Image size 250×250 · bone marrow smear · May-Grünwald-Giemsa/Pappenheim stain
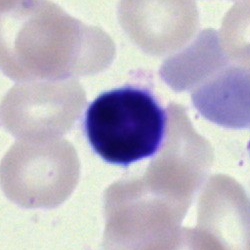

The cell shown is a lymphocyte.